Bone marrow smear; cell of interest centered in the field.
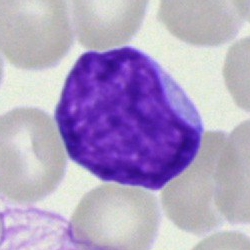

A blast.